Cropped around one cell · bone marrow aspirate smear · 250×250 px.
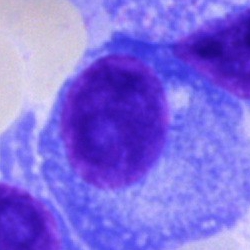
The cell shown is a plasmacyte.